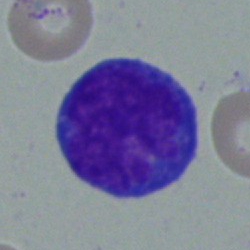

Morphology — blast.